Bone marrow smear · May-Grünwald-Giemsa stain
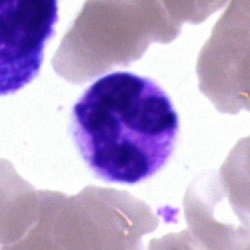Specimen: bone marrow smear.
Classification: segmented neutrophil.
Lineage: myeloid.